Bone marrow smear:
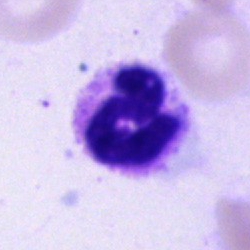Morphology consistent with a neutrophil (segmented).